Cropped around one cell. Peripheral blood film. 360×363 px
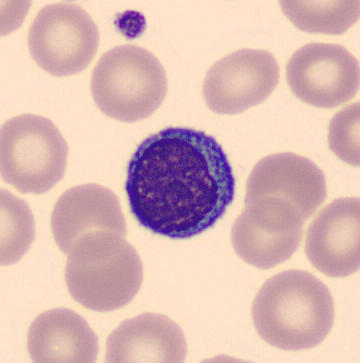Lymphocyte.